Peripheral blood smear.
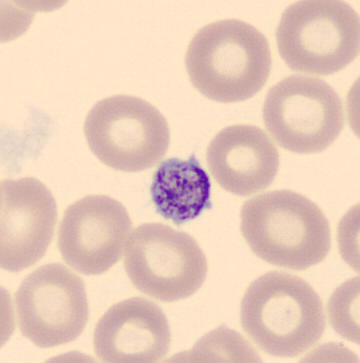Morphological class: platelet (thrombocyte).